Bone marrow aspirate smear; MGG-stained; 250×250 px: 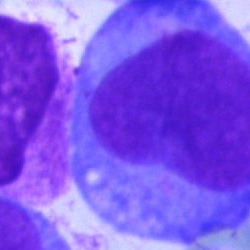 Showing a blast.